Bone marrow smear
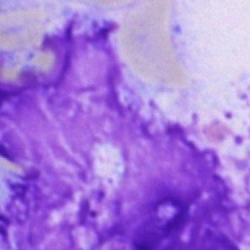
An artefact.